Bone marrow smear:
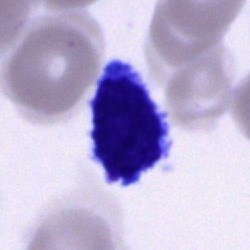Impression → lymphocyte.